Bone marrow smear:
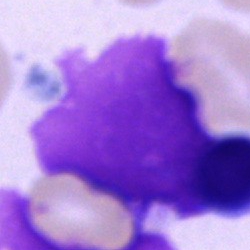 An artifact.